Bone marrow aspirate smear. May-Grünwald-Giemsa stain: 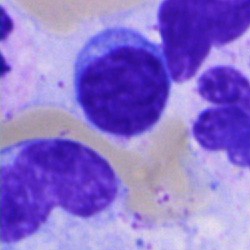
Specimen: bone marrow smear.
Cell: lymphocyte.
Lineage: lymphoid.